Bone marrow aspirate smear; brightfield, 40× oil-immersion objective; image size 250×250:
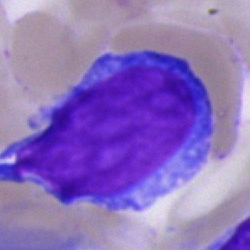

Specimen: bone marrow aspirate smear.
Morphological class: blast.